Brightfield, 40× oil-immersion objective · bone marrow smear:
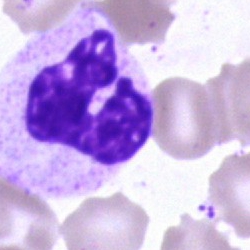 Q: What is shown here?
A: A segmented neutrophil.